400×400 px · 100× objective, oil immersion · peripheral blood film:
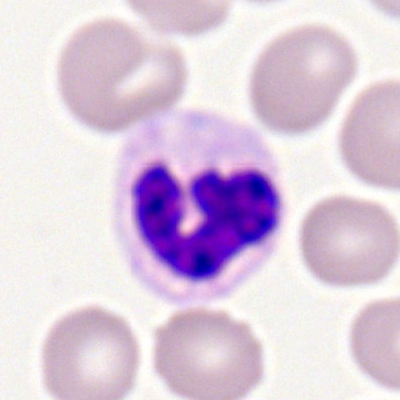A neutrophil (segmented).